Bone marrow aspirate smear
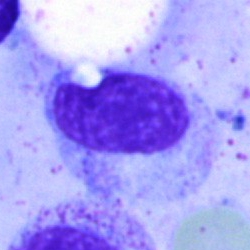
Q: What is shown here?
A: Artefact.